May-Grünwald-Giemsa stain · bone marrow aspirate smear — 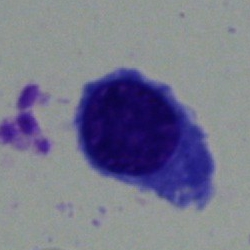
Cell at the center identified as a plasmacyte.